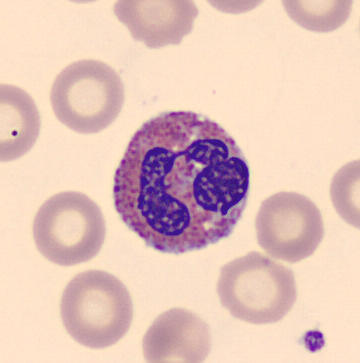 Image: Peripheral blood smear; cropped around one cell.

This is an eosinophilic granulocyte.